Bone marrow smear. Brightfield microscopy, 40× oil immersion. Image size 250×250: 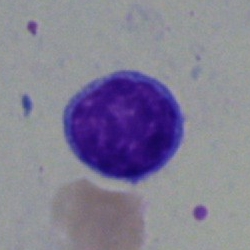

The cell is lymphocyte.